250×250 px · bone marrow smear:
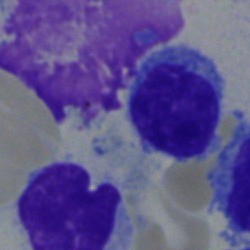

Specimen: bone marrow aspirate smear.
Cell: lymphocyte.
Lineage: lymphoid.